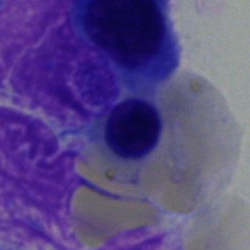 Specimen: bone marrow smear.
Cell: normoblast.
Lineage: erythroid.